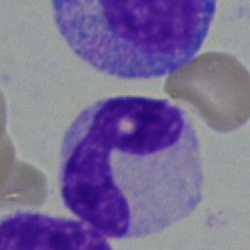

Specimen: bone marrow aspirate smear.
Cell: stab cell.